Bone marrow aspirate smear
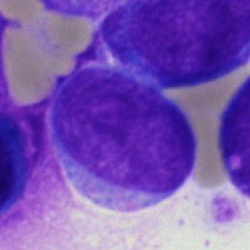Q: What is shown here?
A: It is a blast cell.